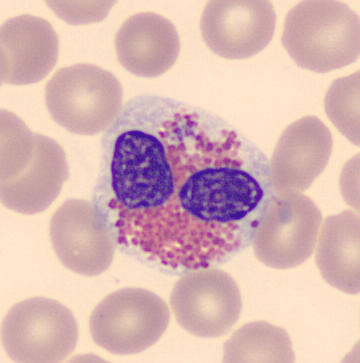 Q: Identify the cell.
A: Eosinophilic granulocyte.